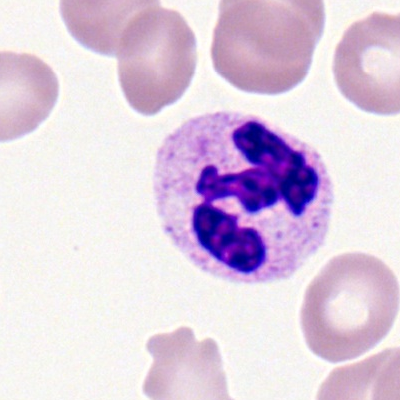 Specimen: peripheral blood film.
Cell type: polymorphonuclear neutrophil.
Lineage: myeloid.